Bone marrow aspirate smear. 40× oil immersion. 250×250.
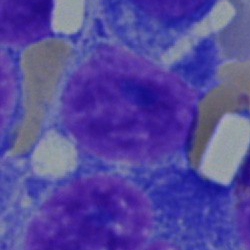
Q: What cell is this?
A: Plasma cell.